Bone marrow aspirate smear. 250 by 250 pixels.
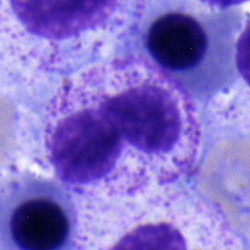

Cell = metamyelocyte.